Cell of interest centered in the field; bone marrow smear:
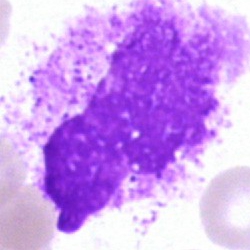An artifact.